Bone marrow aspirate smear: 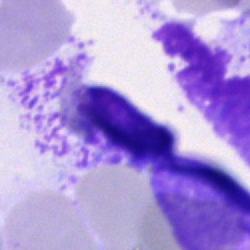
Morphology consistent with an artifact.